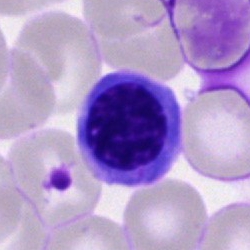 Nucleated red cell.